250 by 250 pixels · May-Grünwald-Giemsa/Pappenheim stain · bone marrow smear.
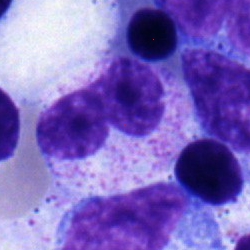
{"cell_type": "segmented neutrophil", "lineage": "myeloid"}